Bone marrow smear:
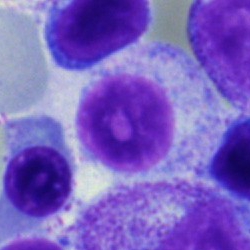

The cell is unidentifiable cell.